Peripheral blood smear · Romanowsky-type stain: 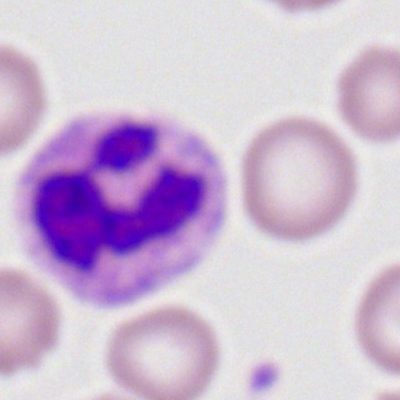 Q: Which cell type is shown here?
A: It is a polymorphonuclear neutrophil.